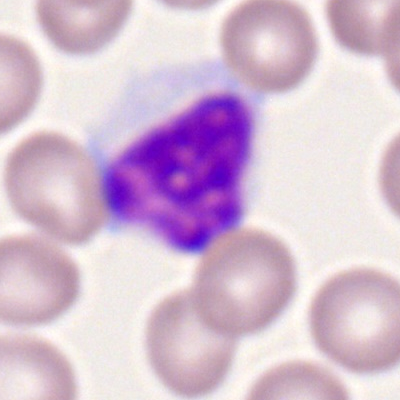

Single-cell crop from a peripheral blood smear: lymphocyte.